Bone marrow aspirate smear: 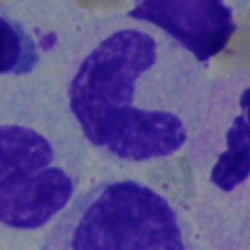

A stab cell.